Bone marrow smear.
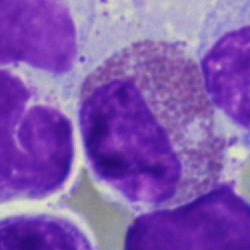

Q: What type of cell is this?
A: Eosinophilic granulocyte.